Peripheral blood smear; cell of interest centered in the field; automated cell imaging (CellaVision DM96)
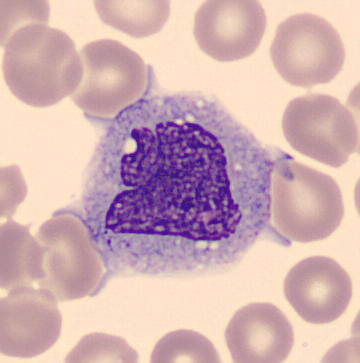
A monocyte.